Bone marrow aspirate smear — 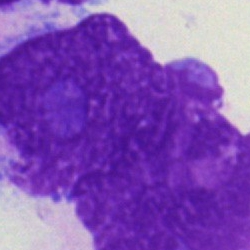{"cell_type": "artefact"}